Bone marrow aspirate smear — 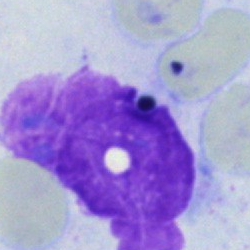Cell at the center identified as an artefact.